Bone marrow aspirate smear; single-cell crop — 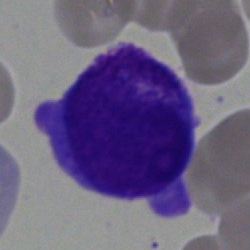

Showing a blast cell.